Bone marrow aspirate smear: 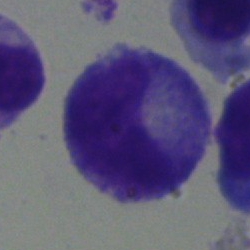Showing a metamyelocyte.